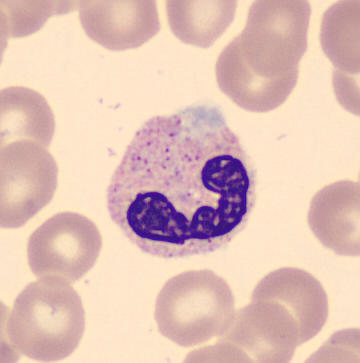 Peripheral blood smear. Q: What is the morphological classification of this cell?
A: A segmented neutrophil.